Peripheral blood smear — 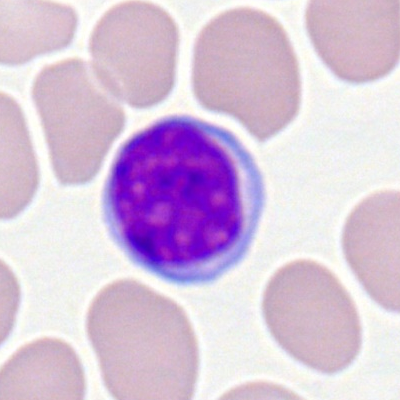 Showing a typical lymphocyte.